Cell of interest centered in the field. Bone marrow smear.
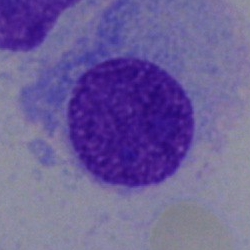 Specimen: bone marrow aspirate smear.
Classification: plasma cell.
Lineage: lymphoid.